Bone marrow smear:
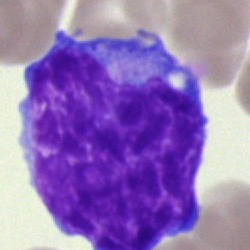 Specimen: bone marrow smear.
Cell type: blast cell.